Bone marrow aspirate smear.
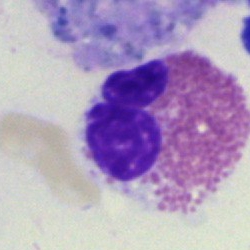 Q: Identify the cell.
A: An eosinophilic granulocyte.